Bone marrow smear:
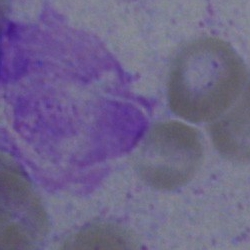Q: What is shown here?
A: This is an artefact.